Bone marrow smear:
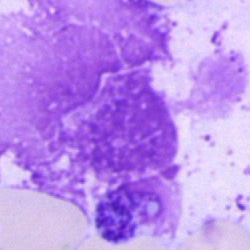

Morphological class — artifact.